Bone marrow smear: 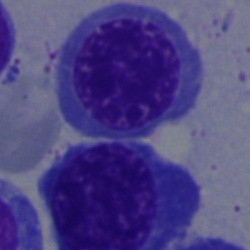

Cell type: erythroblast.